250×250; brightfield microscopy, 40× oil immersion; bone marrow smear
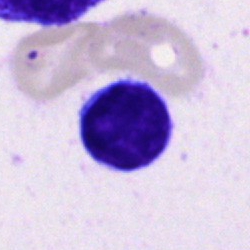
The morphological class is lymphocyte.